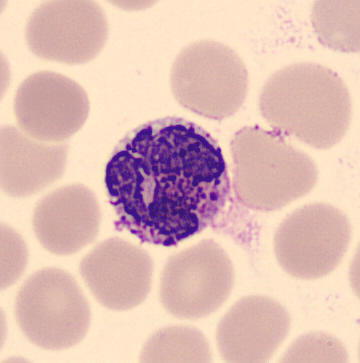 Cropped around one cell; May-Grünwald-Giemsa-stained; peripheral blood film.

Morphology consistent with a basophilic granulocyte.